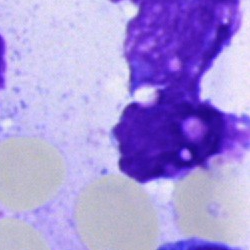
Bone marrow aspirate smear, cell at the center — artefact.